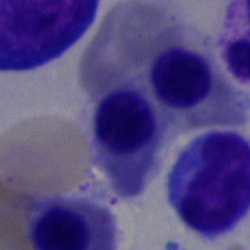
Single-cell crop from a bone marrow smear: nucleated red cell.